Bone marrow smear
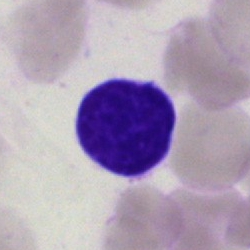 This is a lymphocyte.